Bone marrow aspirate smear
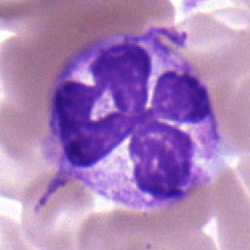Q: Identify the cell.
A: It is a polymorphonuclear neutrophil.